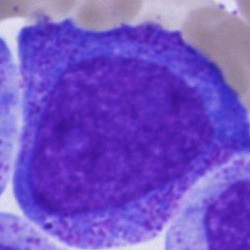

Impression → progranulocyte.